Bone marrow aspirate smear.
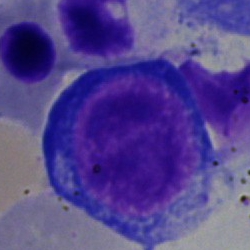

Specimen: bone marrow smear.
Morphological class: proerythroblast.
Lineage: erythroid.